Bone marrow aspirate smear
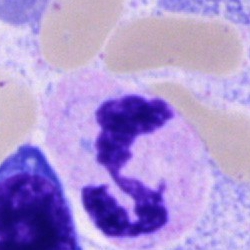The morphological class is neutrophil (segmented).